Bone marrow aspirate smear · cropped around one cell
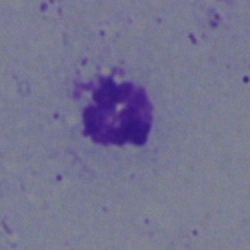
Morphology — artifact.